Bone marrow smear:
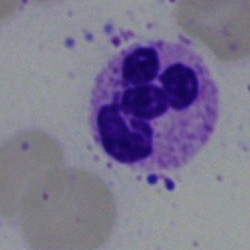Showing a neutrophil (segmented).